Bone marrow smear:
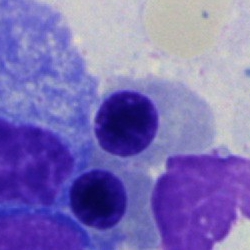

Morphology consistent with a nucleated red cell.